MGG-stained. Bone marrow smear:
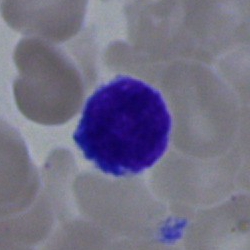 Impression → lymphocyte.